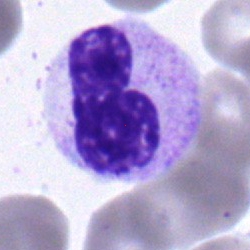Q: Identify the cell.
A: This is a band-form neutrophil.